Bone marrow aspirate smear.
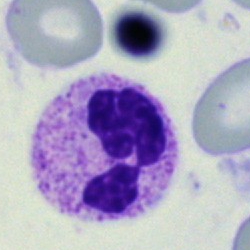This is a segmented neutrophil.